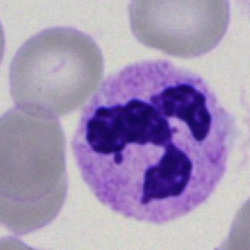
Morphology consistent with a segmented neutrophil.